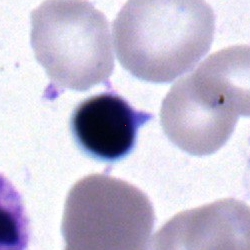 Impression → lymphocyte.